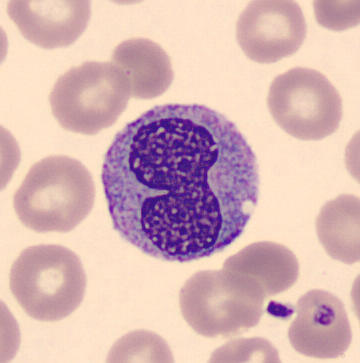

Cell: monocyte.